Bone marrow smear:
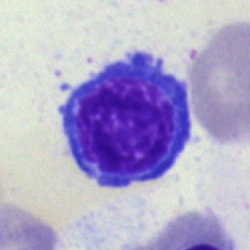
Morphological class: nucleated red cell.